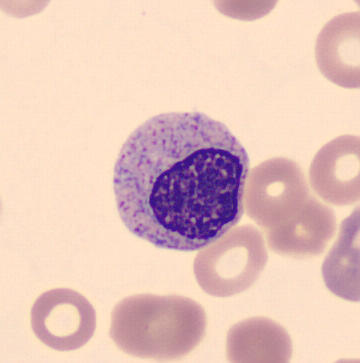Cell = metamyelocyte.